Bone marrow aspirate smear — 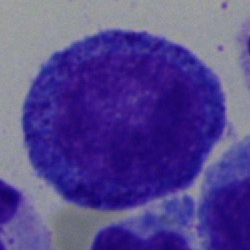Morphological class = progranulocyte.